Cropped around one cell. Bone marrow smear. Image size 250×250.
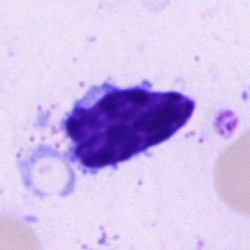

Impression — lymphocyte.